Bone marrow smear; image size 250×250
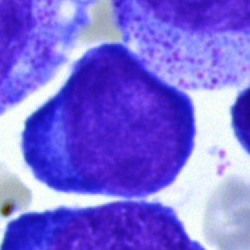 Q: What type of cell is this?
A: A proerythroblast.